Bone marrow aspirate smear; 40× objective, oil immersion; image size 250×250
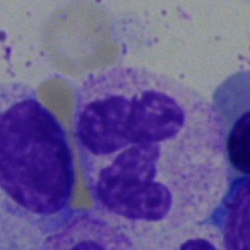 Cell at the center identified as a neutrophil (segmented).